Bone marrow smear — 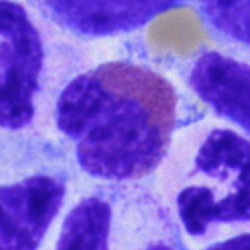
Cell at the center identified as an eosinophilic granulocyte.